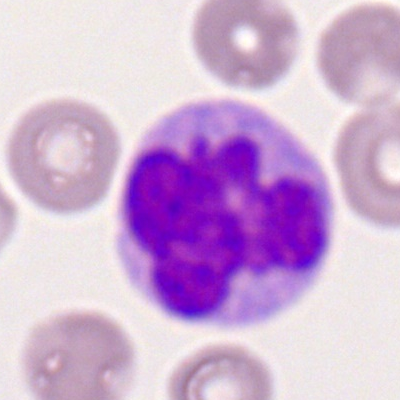

{"cell_type": "monocyte", "lineage": "myeloid"}